Bone marrow smear
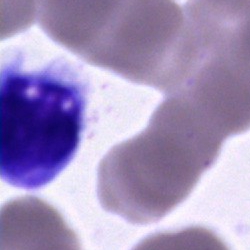
Q: What cell is this?
A: This is an unidentifiable cell.